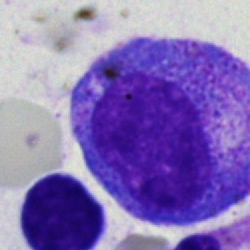
The cell shown is a promyelocyte.